Bone marrow aspirate smear.
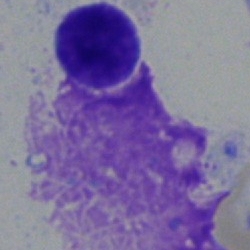 Cell at the center identified as a lymphocyte.